Bone marrow smear
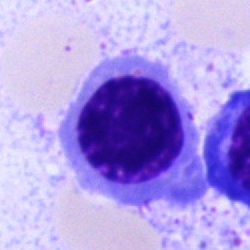
Morphology consistent with a nucleated red cell.